Peripheral blood film · cropped around one cell · 100× objective, oil immersion: 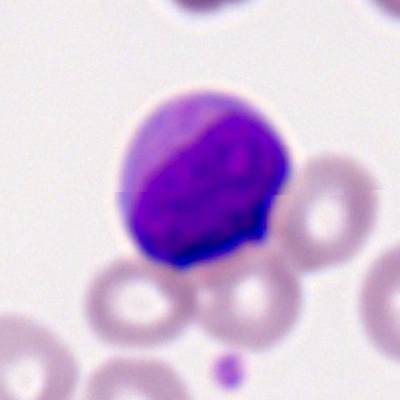 Classification = myeloid blast.